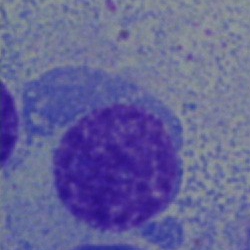

Morphological class = plasma cell.